Bone marrow smear
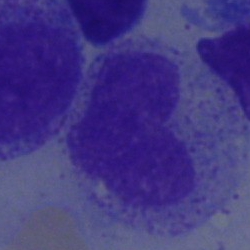 Impression → metamyelocyte.